Bone marrow smear
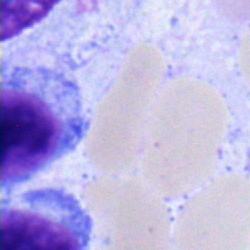{"cell_type": "plasma cell", "lineage": "lymphoid"}